40× oil immersion · bone marrow aspirate smear: 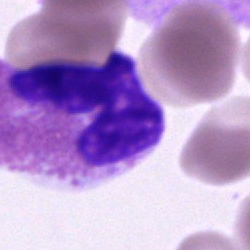This is an eosinophilic granulocyte.